Bone marrow aspirate smear. Cropped around one cell. 250 by 250 pixels: 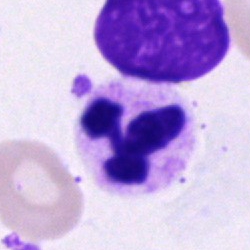Morphology consistent with a polymorphonuclear neutrophil.